Bone marrow smear · single-cell crop
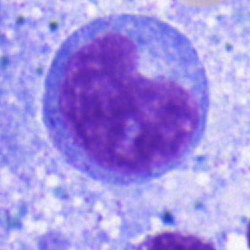

Showing a blast.